Brightfield, 40× oil-immersion objective; cell of interest centered in the field; bone marrow aspirate smear — 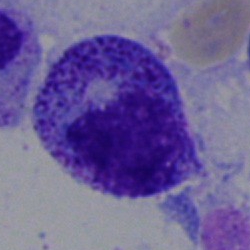 The cell shown is a promyelocyte.